Bone marrow aspirate smear — 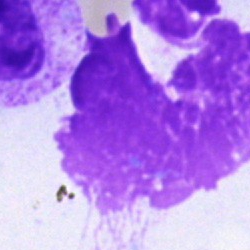
An artefact.